Bone marrow aspirate smear.
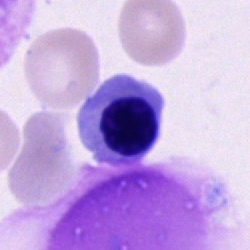Nucleated red cell.